May-Grünwald-Giemsa stain · bone marrow aspirate smear:
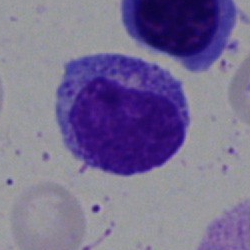

Myelocyte.